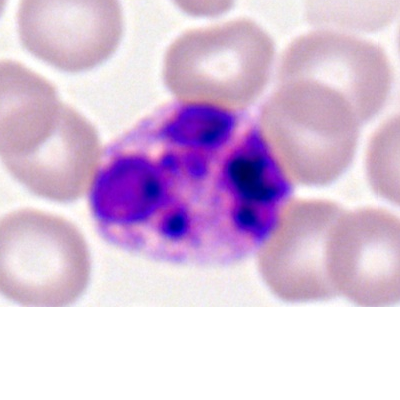
The cell shown is a basophil.